Bone marrow aspirate smear. Cell of interest centered in the field. 40× oil immersion.
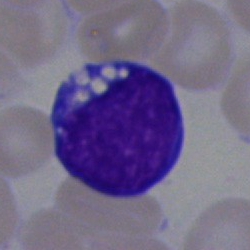 Cell type = blast.